Bone marrow aspirate smear
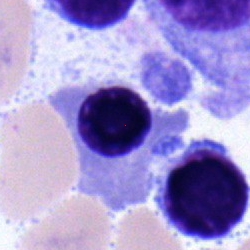
The cell shown is an erythroblast.